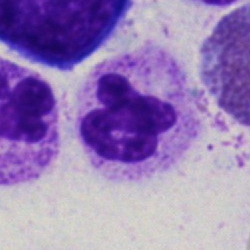Bone marrow aspirate smear, cell at the center — neutrophil (segmented).